Bone marrow smear — 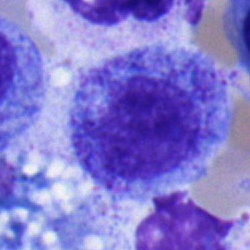
Cell = promyelocyte.